Bone marrow smear.
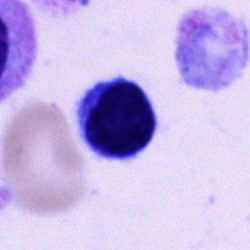The classification is lymphocyte.